Peripheral blood film — 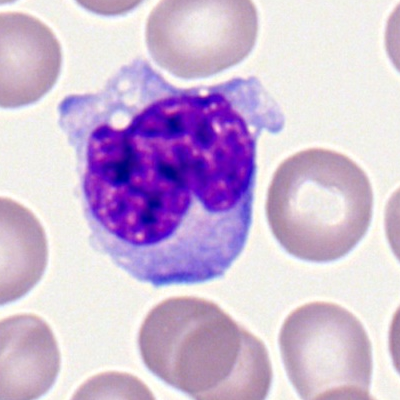

{"cell_type": "monocyte"}